Bone marrow smear.
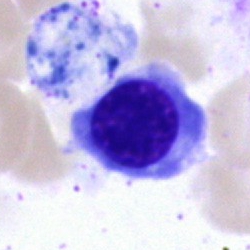

The cell shown is an erythroblast.